Bone marrow aspirate smear · 40× oil immersion:
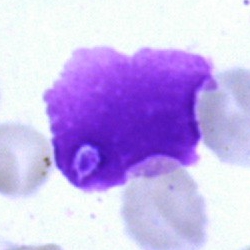

Q: What is shown here?
A: It is an artefact.